Peripheral blood film: 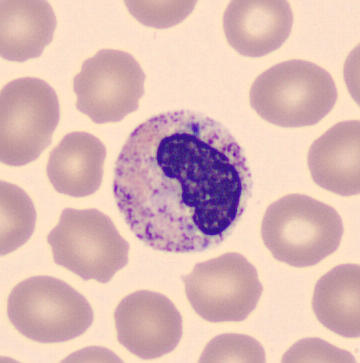 This is a stab cell.